Pappenheim-stained. Bone marrow smear
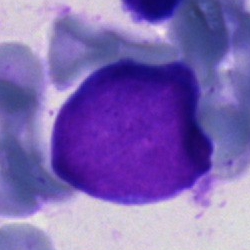 {"cell_type": "blast"}